Bone marrow smear: 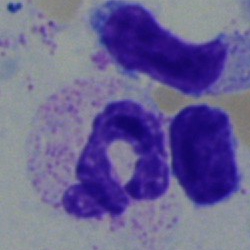

Specimen: bone marrow smear.
Morphological class: segmented neutrophil.